Peripheral blood film:
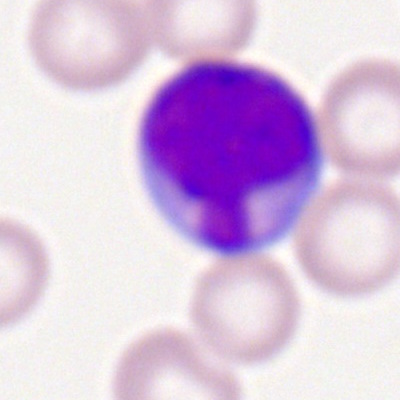
Morphology → typical lymphocyte.